Bone marrow smear: 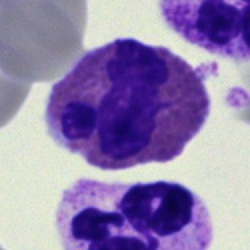
The cell shown is an eosinophilic granulocyte.